Image size 250×250 · bone marrow smear · Pappenheim-stained.
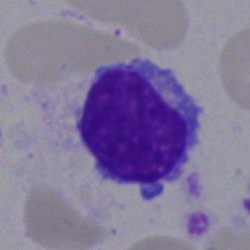

Specimen: bone marrow aspirate smear.
Cell type: lymphocyte.
Lineage: lymphoid.